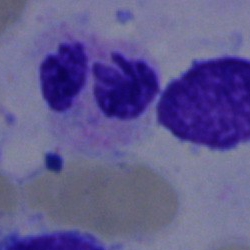 Cell type: segmented neutrophil.